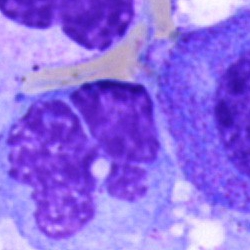

Bone marrow aspirate smear, cell at the center — unidentifiable cell.